Bone marrow aspirate smear — 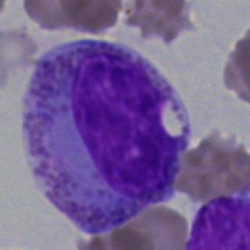 {"cell_type": "myelocyte", "lineage": "myeloid"}